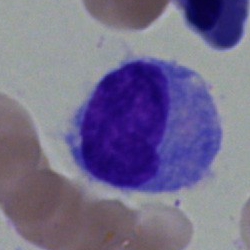 Cell = monocyte.